Bone marrow smear: 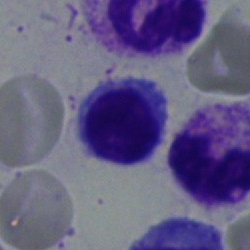 Showing a lymphocyte.